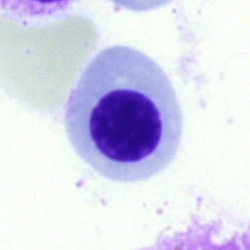 Q: What is shown here?
A: Promyelocyte.